Bone marrow aspirate smear: 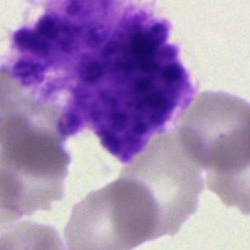

Q: What is shown here?
A: This is an artefact.